Bone marrow smear:
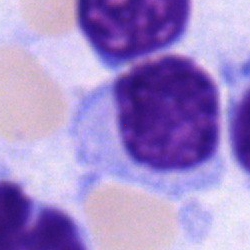

Classification = lymphocyte.